Romanowsky-type stain. Peripheral blood smear:
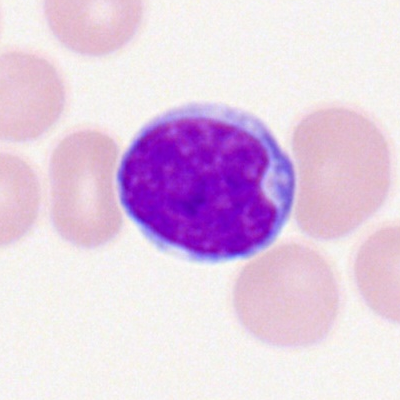
Showing a typical lymphocyte.